Bone marrow smear: 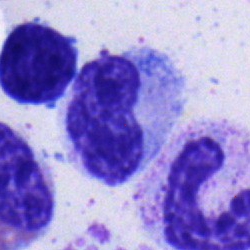
Morphology → metamyelocyte.